Bone marrow smear
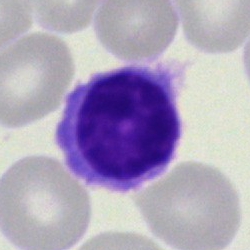
This is a lymphocyte.